Bone marrow smear. 40× objective, oil immersion
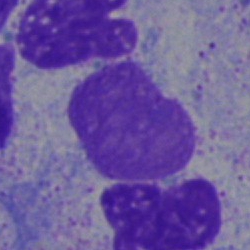
Specimen: bone marrow aspirate smear.
Morphological class: artifact.